Bone marrow smear — 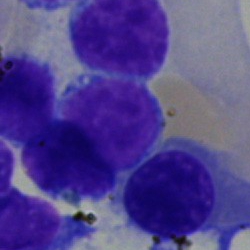

Q: Identify the cell.
A: This is a lymphocyte.